May-Grünwald-Giemsa/Pappenheim stain · bone marrow aspirate smear:
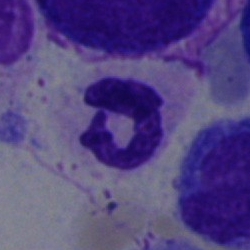 Polymorphonuclear neutrophil.